Cropped around one cell. Image size 250×250. Bone marrow smear:
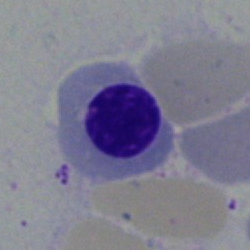

Morphology consistent with a nucleated red cell.